Bone marrow aspirate smear · cropped around one cell.
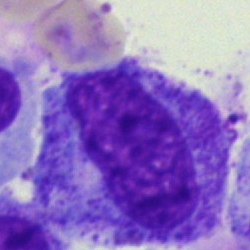The classification is promyelocyte.